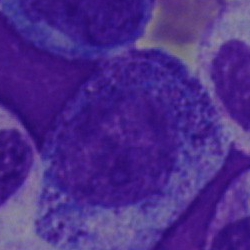 The cell shown is a progranulocyte.